Bone marrow aspirate smear. 250×250 px. Brightfield microscopy, 40× oil immersion — 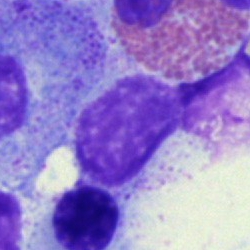

Q: What is shown here?
A: An artefact.